Bone marrow aspirate smear: 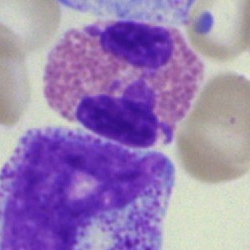This is an eosinophilic granulocyte.